May-Grünwald-Giemsa/Pappenheim stain; bone marrow aspirate smear; 250×250 px
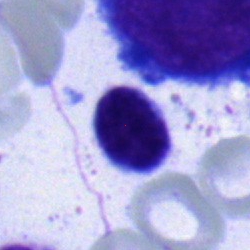 Q: What cell is this?
A: Lymphocyte.